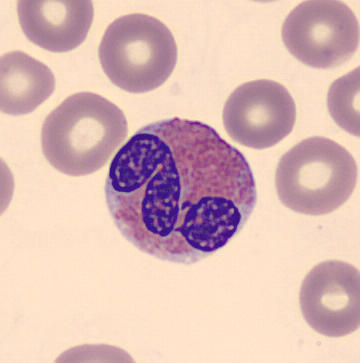
An eosinophil.
Image: Peripheral blood smear.